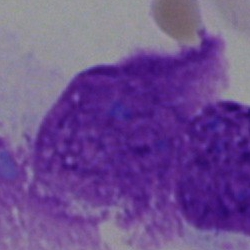 Q: What is shown here?
A: Artifact.